Cropped around one cell · bone marrow aspirate smear · May-Grünwald-Giemsa stain — 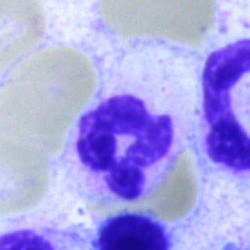 Cell — polymorphonuclear neutrophil.